Bone marrow smear · single-cell crop
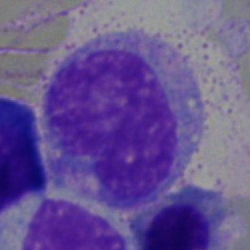

Morphological class — monocyte.